Peripheral blood smear: 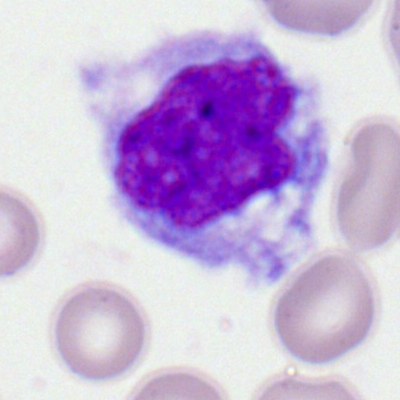Monocyte.